May-Grünwald-Giemsa/Pappenheim stain · bone marrow smear · single-cell crop.
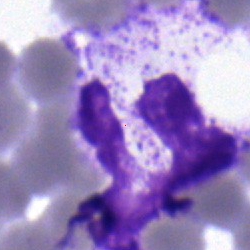 The classification is neutrophil (segmented).